Bone marrow smear · brightfield, 40× oil-immersion objective:
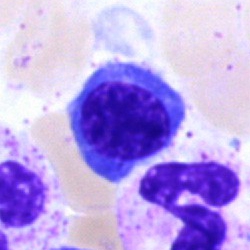
The cell is nucleated red blood cell.